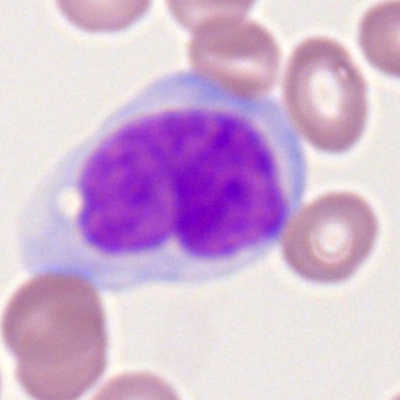

Q: What is the morphological classification of this cell?
A: A monocyte.